40× oil immersion. Bone marrow aspirate smear. Pappenheim-stained.
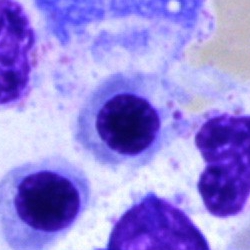 Morphology consistent with a nucleated red blood cell.